Peripheral blood smear:
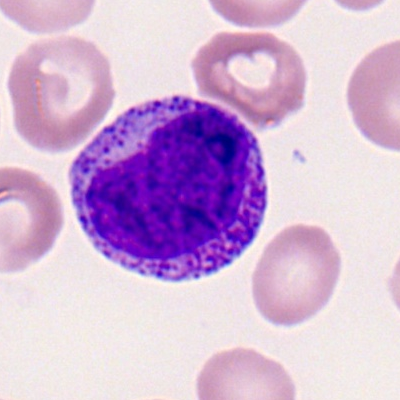

Morphology consistent with a progranulocyte.